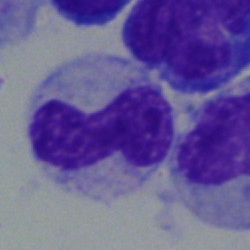
{"cell_type": "band neutrophil", "lineage": "myeloid"}